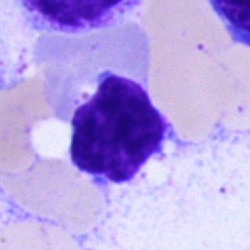

Cell — lymphocyte.